250×250 px · bone marrow smear
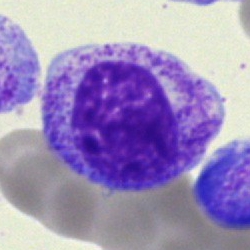

Specimen: bone marrow aspirate smear.
Classification: myelocyte.
Lineage: myeloid.